Bone marrow aspirate smear — 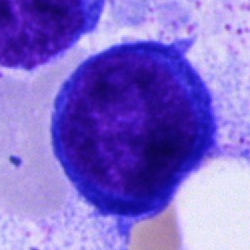
Cell type: normoblast.